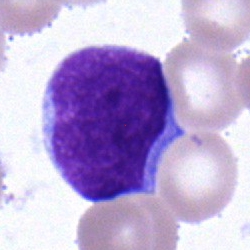 {"cell_type": "blast"}